Bone marrow smear. May-Grünwald-Giemsa stain
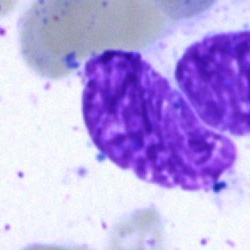
Q: What is shown here?
A: This is an artefact.